Cropped around one cell; bone marrow aspirate smear.
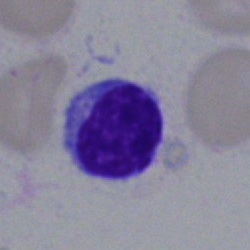
A lymphocyte.